40× oil immersion · bone marrow aspirate smear: 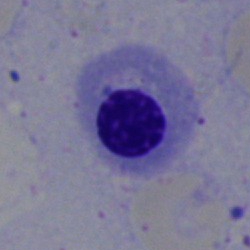

This is a normoblast.